Bone marrow smear · brightfield microscopy, 40× oil immersion
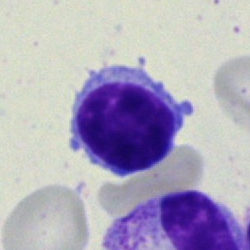
Morphological class: lymphocyte.